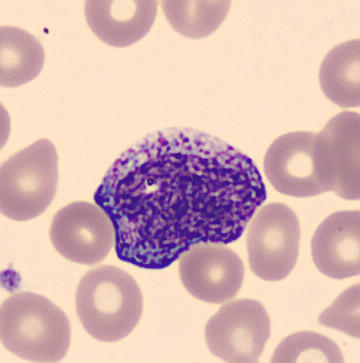

Morphology consistent with a progranulocyte.
Image: Peripheral blood smear.